Bone marrow aspirate smear
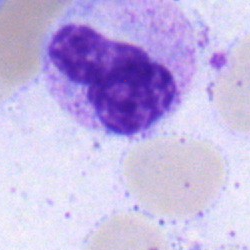

Q: What is shown here?
A: It is a metamyelocyte.